Peripheral blood film
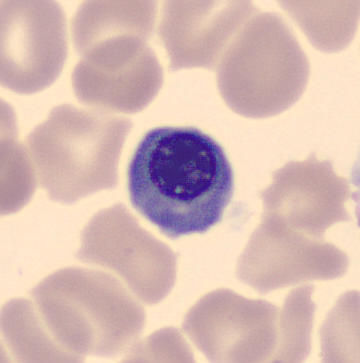
Classification = nucleated red cell.